Single-cell crop · bone marrow smear.
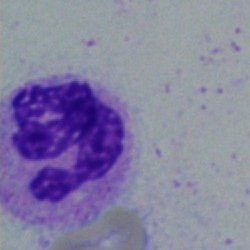 Q: What type of cell is this?
A: Neutrophil (segmented).